Brightfield, 40× oil-immersion objective; bone marrow aspirate smear
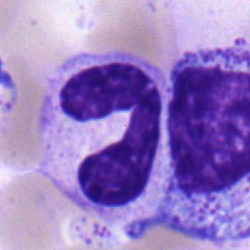Specimen: bone marrow aspirate smear.
Classification: neutrophil (segmented).